Bone marrow aspirate smear:
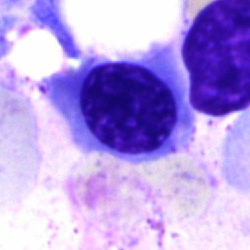 This is a nucleated red blood cell.